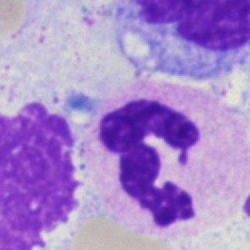
Specimen: bone marrow aspirate smear.
Classification: polymorphonuclear neutrophil.